Bone marrow smear:
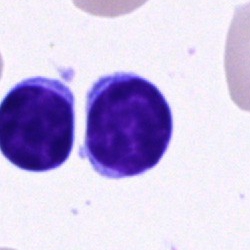The cell shown is a lymphocyte.